Image size 250×250; bone marrow aspirate smear:
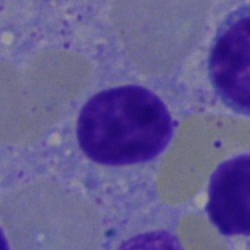 Classification: artefact.